Bone marrow aspirate smear · 250×250 · 40× objective, oil immersion
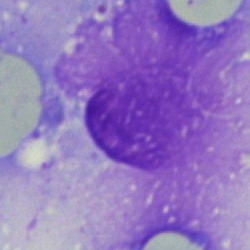 Impression — artefact.